Bone marrow smear — 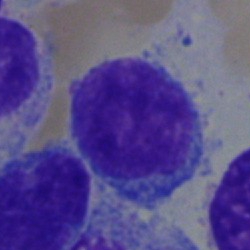
Blast.